Bone marrow aspirate smear — 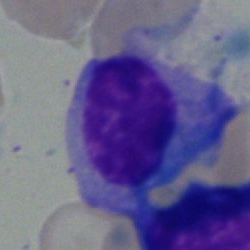 This is a plasmacyte.